Bone marrow aspirate smear:
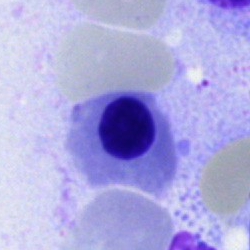Impression → erythroblast.